Peripheral blood smear: 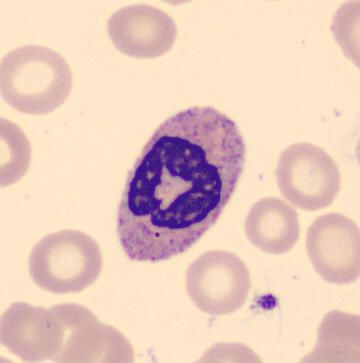 Showing a stab cell.